Single-cell crop; bone marrow aspirate smear — 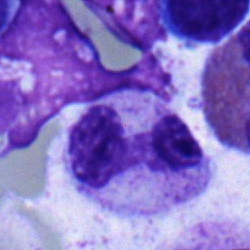 A segmented neutrophil.